Bone marrow smear · brightfield, 40× oil-immersion objective: 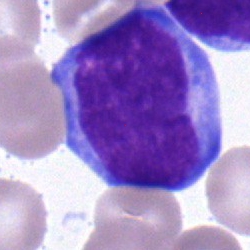

Q: What is shown here?
A: Blast.